Bone marrow smear.
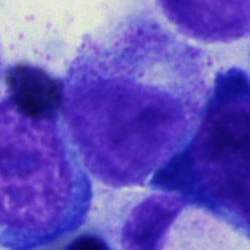
Morphology consistent with a myelocyte.